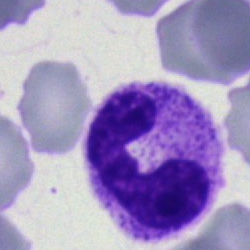 Morphology consistent with a stab cell.